Bone marrow smear · MGG-stained
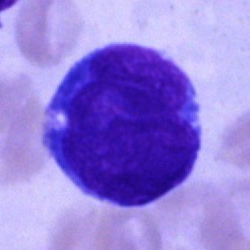Morphological class — blast.